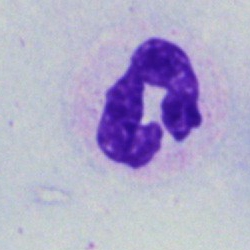A segmented neutrophil on a bone marrow smear.